Bone marrow aspirate smear · cropped around one cell · 40× oil immersion — 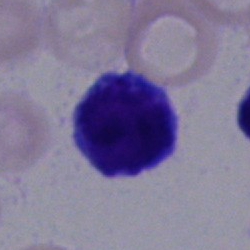 Specimen: bone marrow smear.
Classification: lymphocyte.
Lineage: lymphoid.